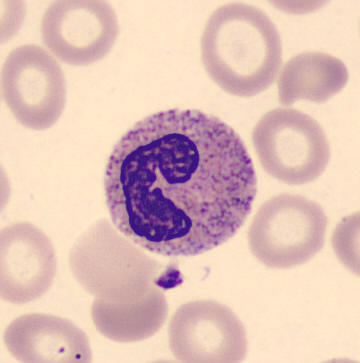
A neutrophil (band).
Peripheral blood film. Imaged on a CellaVision DM96 analyser.